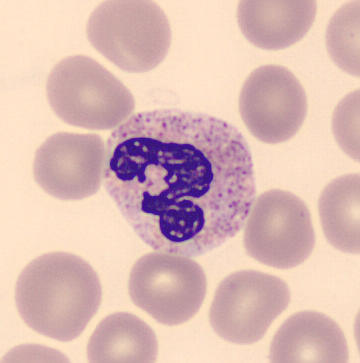

Morphology consistent with a neutrophil (segmented).

Image: May Grünwald-Giemsa stain · peripheral blood film.